250 by 250 pixels · bone marrow aspirate smear · cell of interest centered in the field
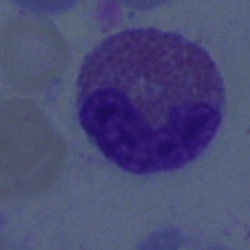Morphology consistent with an eosinophil.